Bone marrow smear. Cropped around one cell: 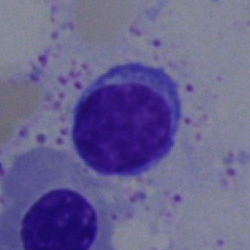Specimen: bone marrow smear.
Cell type: lymphocyte.
Lineage: lymphoid.